Bone marrow aspirate smear · May-Grünwald-Giemsa stain · cropped around one cell
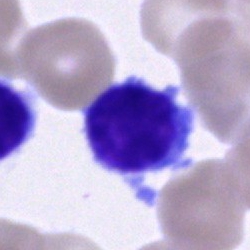
Morphological class — lymphocyte.